Bone marrow aspirate smear: 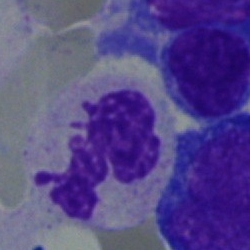 The cell shown is a segmented neutrophil.